Image size 250×250. Bone marrow aspirate smear:
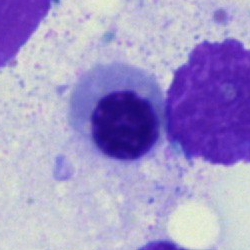Q: Which cell type is shown here?
A: This is an erythroblast.